Bone marrow aspirate smear — 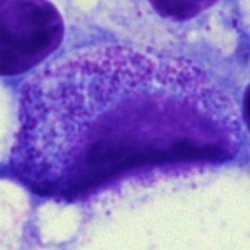 Morphology consistent with a promyelocyte.